Bone marrow aspirate smear; single-cell crop; 250 by 250 pixels:
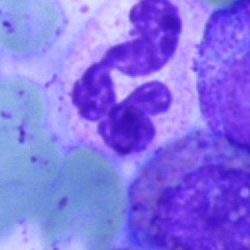
This is a polymorphonuclear neutrophil.